May-Grünwald-Giemsa stain; cropped around one cell; bone marrow smear:
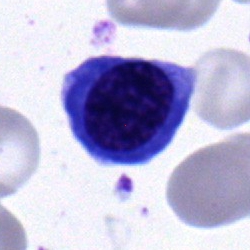 The cell type is nucleated red cell.